Bone marrow smear
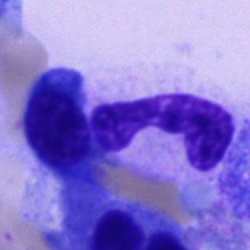The classification is neutrophil (band).